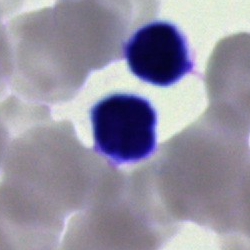Classification: lymphocyte.